Bone marrow aspirate smear.
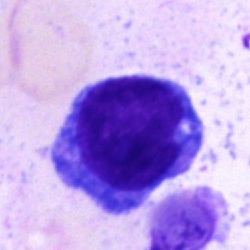 Cell at the center identified as a blast.